Peripheral blood smear. Field centered on one cell. Brightfield, 100× oil-immersion objective:
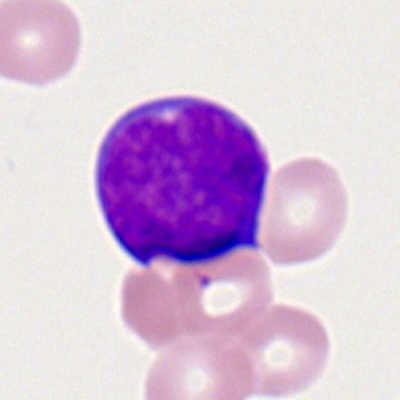

Specimen: peripheral blood film.
Cell type: myeloid blast.
Lineage: myeloid.